Pappenheim-stained; bone marrow aspirate smear; 40× oil immersion — 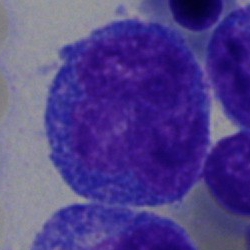
A promyelocyte.